Single-cell crop. Bone marrow smear:
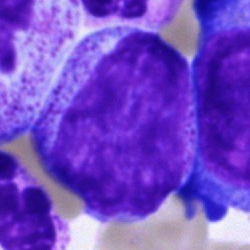Classification = promyelocyte.